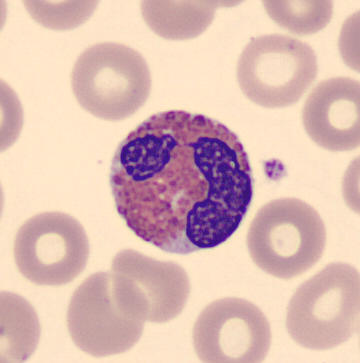

Specimen: peripheral blood smear.
Classification: eosinophilic granulocyte.
Lineage: myeloid.

Imaged on a CellaVision DM96 analyser.